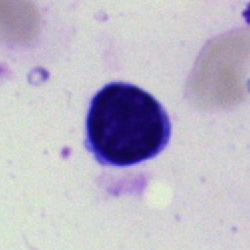 The cell shown is a lymphocyte.